Bone marrow aspirate smear: 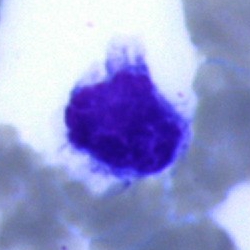 This is a lymphocyte.